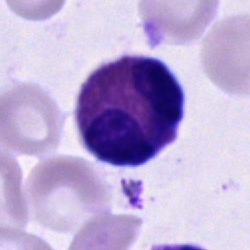Specimen: bone marrow aspirate smear.
Classification: eosinophilic granulocyte.